Bone marrow aspirate smear.
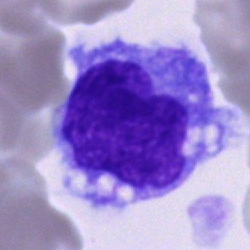 Morphology → monocyte.